40× oil immersion; cropped around one cell; bone marrow smear: 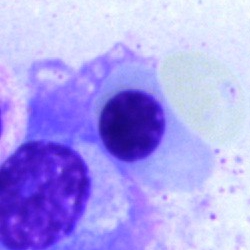

Morphology consistent with an erythroblast.